May-Grünwald-Giemsa stain · bone marrow smear: 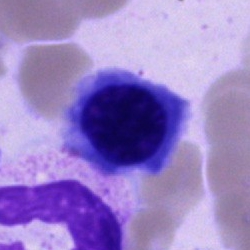 Specimen: bone marrow aspirate smear.
Morphological class: nucleated red cell.